Bone marrow smear — 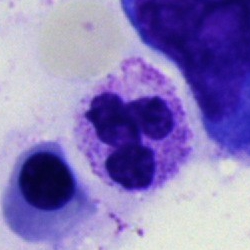 The cell type is neutrophil (segmented).